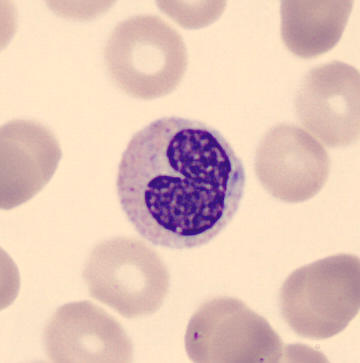Acquisition: Peripheral blood film.
Showing a metamyelocyte.